Bone marrow aspirate smear — 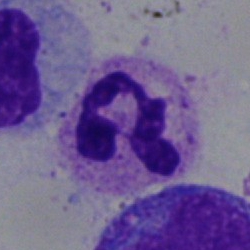

{"cell_type": "segmented neutrophil"}